Peripheral blood film:
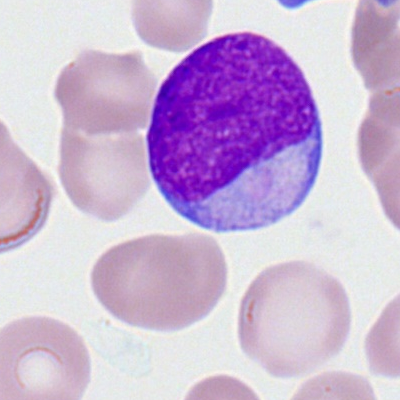 Q: What cell is this?
A: A myeloblast.